Bone marrow smear; single-cell crop; Pappenheim-stained.
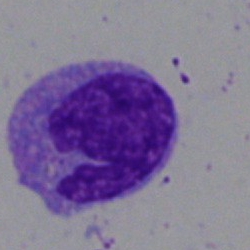Morphological class: monocyte.